Peripheral blood film; brightfield, 100× oil-immersion objective.
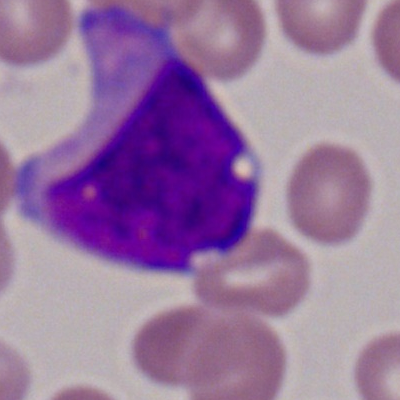Q: What cell is this?
A: A myeloid blast.